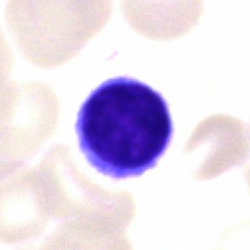 Classification — lymphocyte.